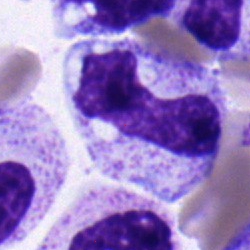Cell at the center identified as a band neutrophil.